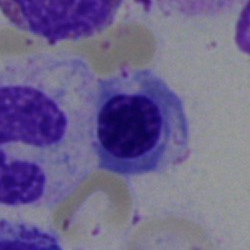 Cell type — normoblast.